Field centered on one cell · peripheral blood smear.
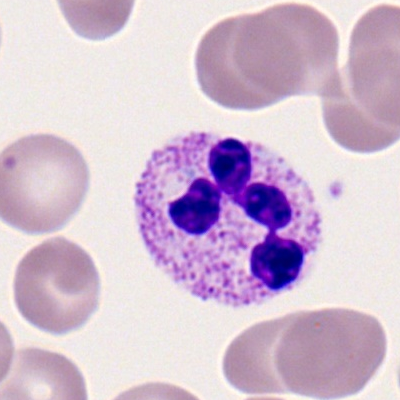
Cell type: segmented neutrophil.